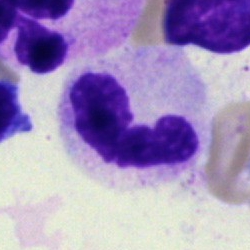
Q: Identify the cell.
A: Segmented neutrophil.